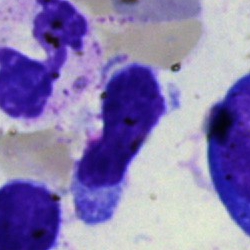 A lymphocyte on a bone marrow smear.